250 by 250 pixels; bone marrow smear — 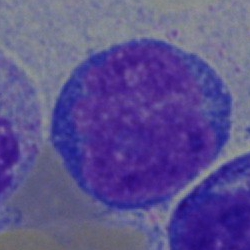
Blast cell.